40× oil immersion · bone marrow smear: 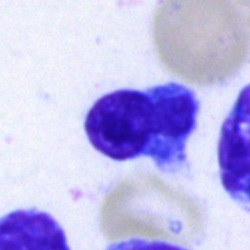
Showing an artifact.